250×250 px; bone marrow aspirate smear; brightfield microscopy, 40× oil immersion.
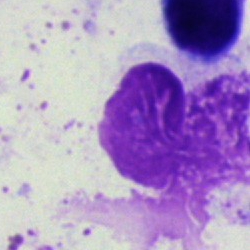 Q: What is shown here?
A: This is an artifact.